Bone marrow smear: 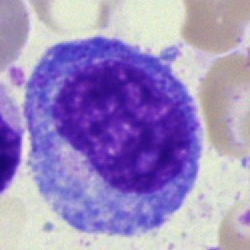Showing a promyelocyte.